Bone marrow smear
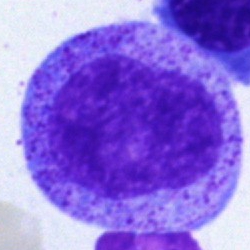

Q: Which cell type is shown here?
A: It is a progranulocyte.